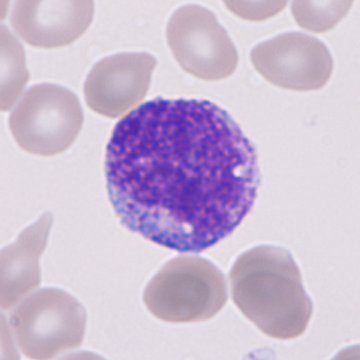

Cell at the center identified as an immature granulocyte (promyelocyte, myelocyte or metamyelocyte).

Image: Peripheral blood smear.